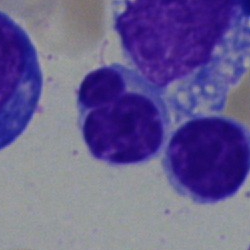
The cell shown is a lymphocyte.